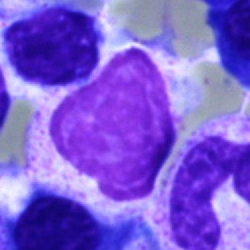 Artefact.